Image size 250×250 · bone marrow smear.
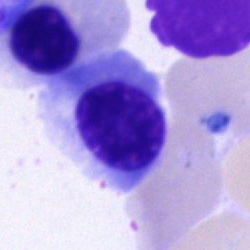 Q: Identify the cell.
A: This is an erythroblast.